Bone marrow smear:
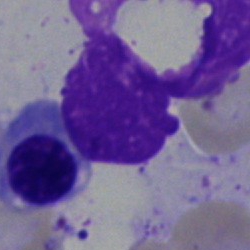
Showing an artefact.